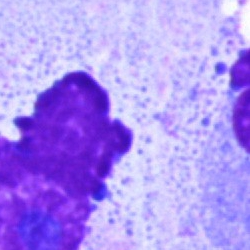
Q: What is shown here?
A: It is an artifact.